Bone marrow aspirate smear. Pappenheim-stained. Brightfield, 40× oil-immersion objective — 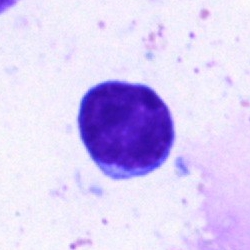
Showing a lymphocyte.